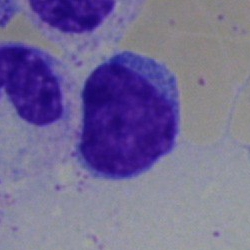 Classification = lymphocyte.